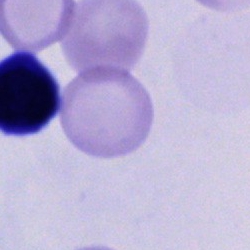 This is an unidentifiable cell.